Bone marrow aspirate smear — 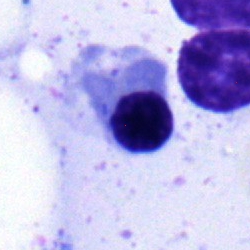Cell at the center identified as an erythroblast.